Bone marrow smear — 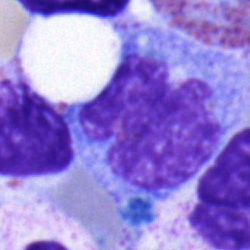
The morphological class is monocyte.